Bone marrow smear:
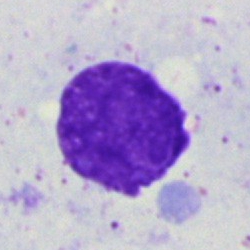

Classification = artefact.